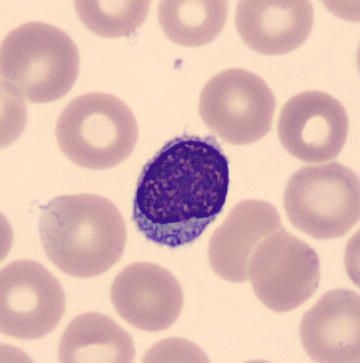Identified as a lymphocyte.

May-Grünwald-Giemsa-stained; single-cell crop; peripheral blood film.